MGG-stained; bone marrow smear; single-cell crop.
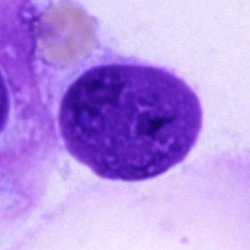

Q: What is shown here?
A: An artifact.